Single-cell crop. Bone marrow aspirate smear. Brightfield microscopy, 40× oil immersion — 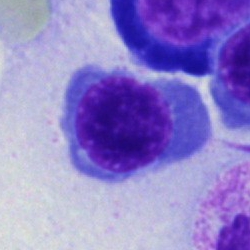 Specimen: bone marrow aspirate smear.
Morphological class: erythroblast.
Lineage: erythroid.